Bone marrow smear — 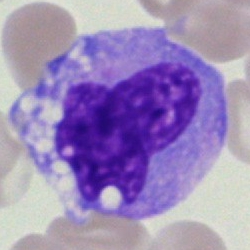 Morphology → monocyte.